Cropped around one cell; bone marrow aspirate smear; brightfield, 40× oil-immersion objective
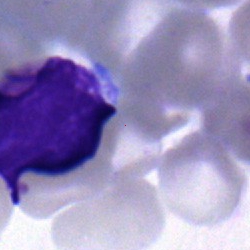Cell at the center identified as a lymphocyte.